Single-cell crop · MGG-stained · bone marrow smear — 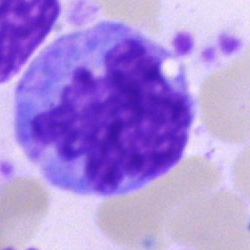

Morphological class = monocyte.